Bone marrow aspirate smear. Cropped around one cell: 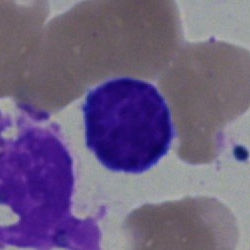Classification — lymphocyte.